Brightfield, 40× oil-immersion objective · bone marrow smear.
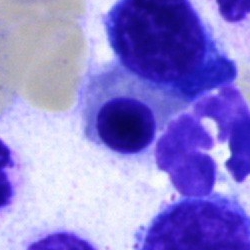Specimen: bone marrow smear.
Classification: nucleated red cell.
Lineage: erythroid.